Single-cell crop · bone marrow aspirate smear · MGG-stained — 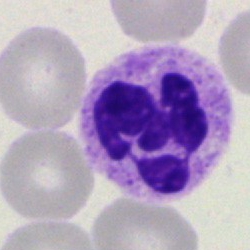Q: What is shown here?
A: It is a segmented neutrophil.